Bone marrow smear; single-cell crop
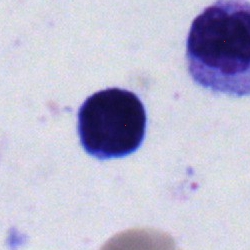 Showing a lymphocyte.